Bone marrow aspirate smear; cropped around one cell
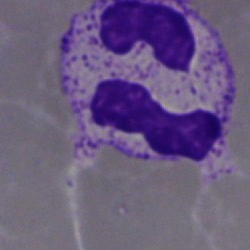

Neutrophil (segmented).